Bone marrow aspirate smear.
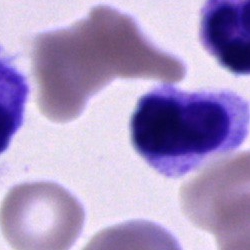

Specimen: bone marrow aspirate smear.
Morphological class: unidentifiable cell.